Bone marrow aspirate smear — 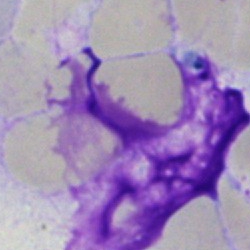
Cell — artefact.